100× oil immersion · 400×400 · peripheral blood smear:
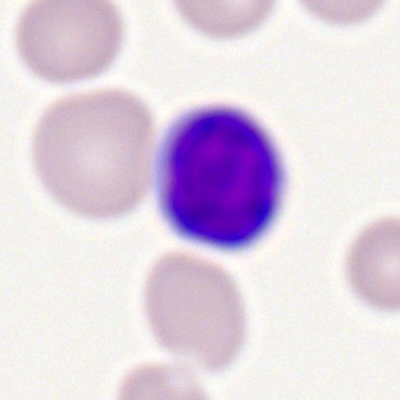
Cell at the center identified as a lymphocyte.